40× oil immersion · cropped around one cell · bone marrow smear:
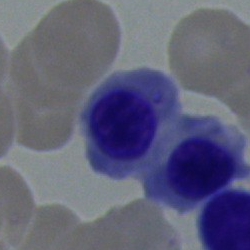

This is a nucleated red blood cell.